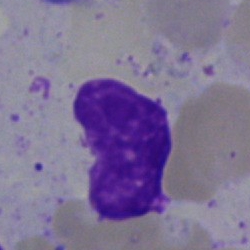 The classification is artifact.